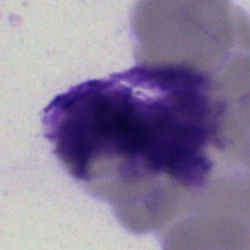

Cell type = artifact.